Peripheral blood film:
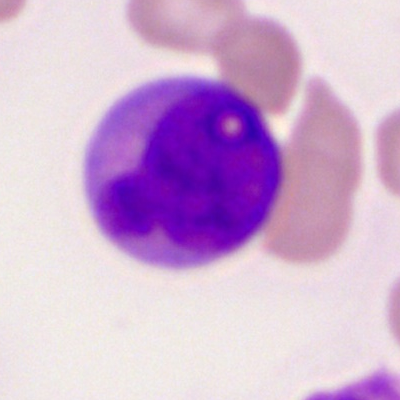

Impression → myeloblast.